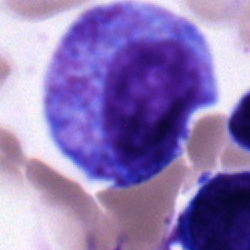
Q: What cell is this?
A: It is a promyelocyte.